Bone marrow smear.
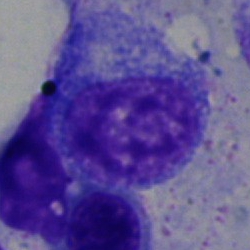
Cell = promyelocyte.